Peripheral blood smear
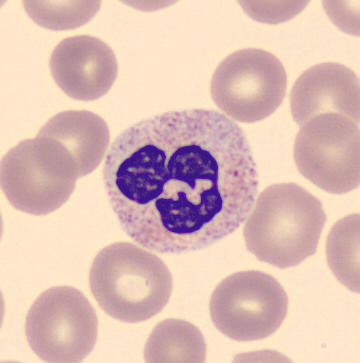Cell = segmented neutrophil.